Bone marrow aspirate smear; 250×250 px — 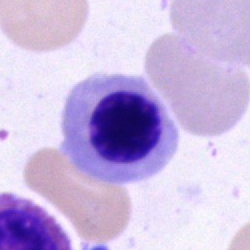This is a nucleated red blood cell.